Peripheral blood film:
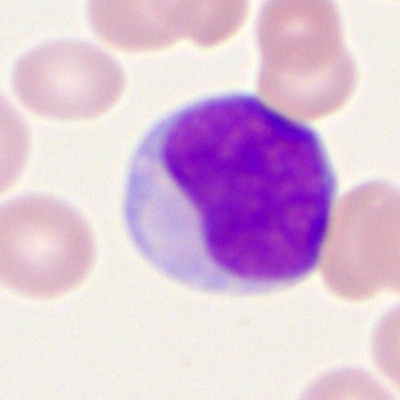Cell at the center identified as a myeloid blast.